40× oil immersion. Pappenheim-stained. Bone marrow smear — 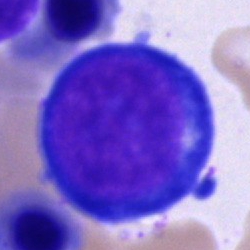 Q: What type of cell is this?
A: A proerythroblast.